Bone marrow aspirate smear:
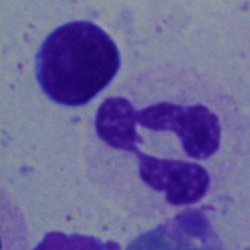The cell is neutrophil (segmented).